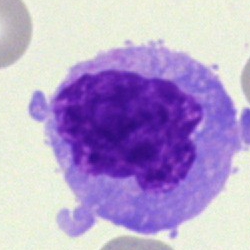

Q: Identify the cell.
A: A monocyte.